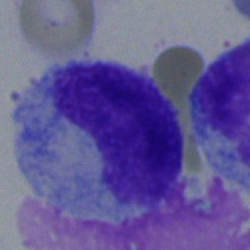Classification — metamyelocyte.